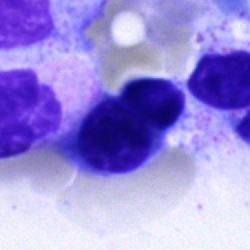

Morphological class — artefact.